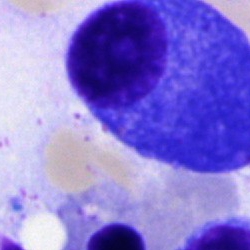
A plasma cell.